Bone marrow aspirate smear: 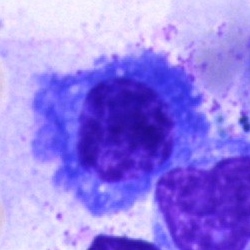
{"cell_type": "plasma cell", "lineage": "lymphoid"}